Bone marrow smear: 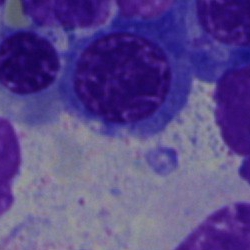
Nucleated red blood cell.